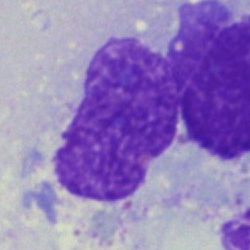

An artifact.